Bone marrow smear; cell of interest centered in the field.
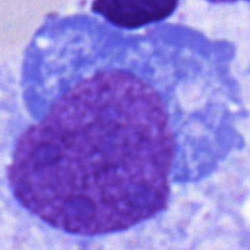 Classification: plasmacyte.